Bone marrow aspirate smear.
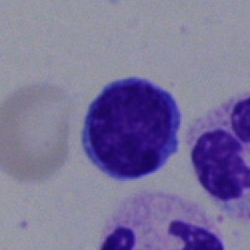
Showing a lymphocyte.